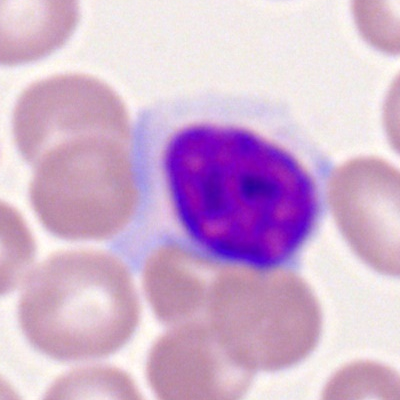
Impression → lymphocyte.